Bone marrow smear — 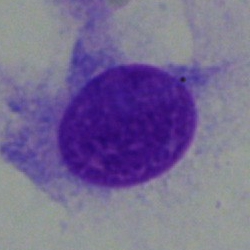

Q: Identify the cell.
A: This is a lymphocyte.